Image size 250×250. Bone marrow aspirate smear
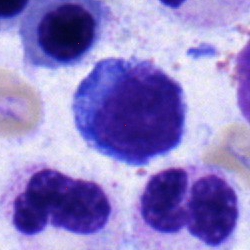
Morphology consistent with a monocyte.